Bone marrow smear · single-cell crop: 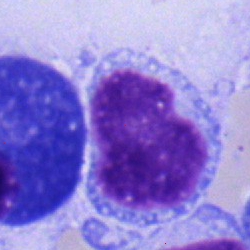

Cell type — lymphocyte.